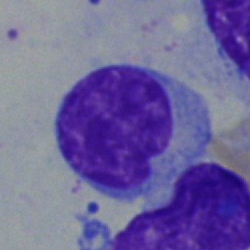

Cell type: lymphocyte.